Bone marrow smear: 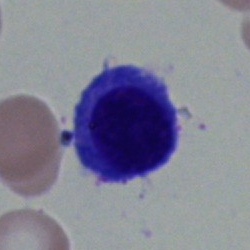 Morphology — erythroblast.